Peripheral blood film — 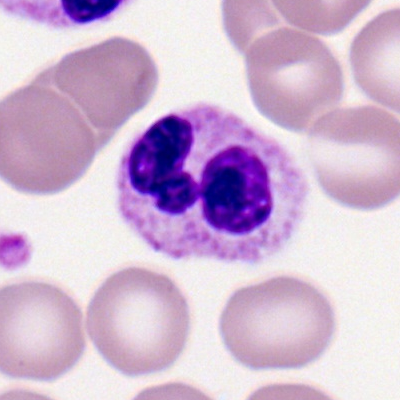 Q: What type of cell is this?
A: This is a neutrophil (segmented).